Bone marrow smear:
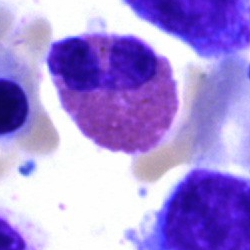Q: Which cell type is shown here?
A: An eosinophilic granulocyte.